Bone marrow aspirate smear: 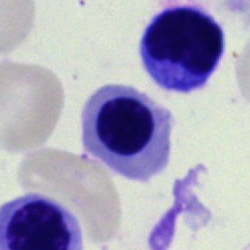

An erythroblast.